Peripheral blood film · 100× oil immersion, 14.14 px/µm — 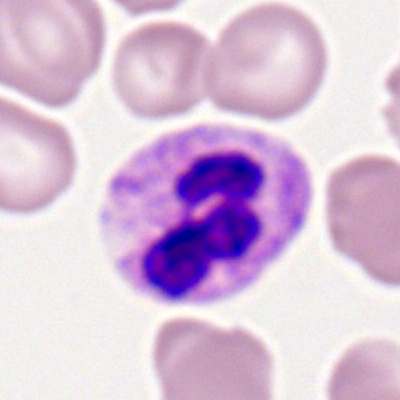Cell: segmented neutrophil.